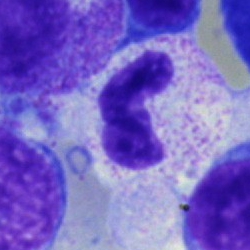 This is a segmented neutrophil.